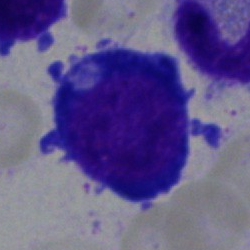Cell at the center identified as a proerythroblast.